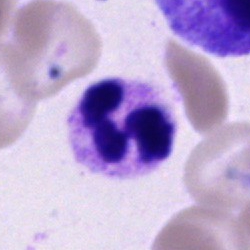 Q: What cell is this?
A: This is a neutrophil (segmented).